Bone marrow smear
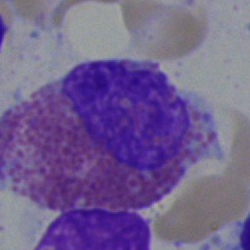Impression → eosinophil.